Bone marrow smear: 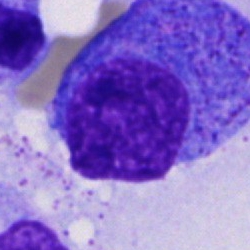The cell shown is a promyelocyte.